250 by 250 pixels. Bone marrow smear:
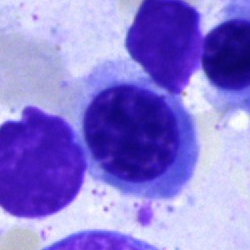Cell: nucleated red blood cell.